Bone marrow aspirate smear:
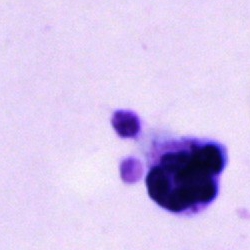Classification = segmented neutrophil.